Bone marrow aspirate smear; 250×250 px
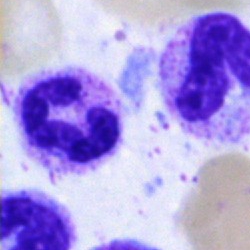
Cell at the center identified as a neutrophil (segmented).